Peripheral blood film.
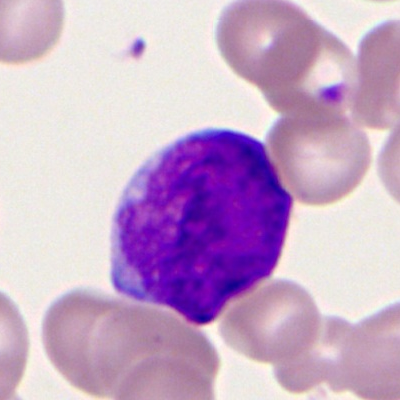
Morphology consistent with a myeloid blast.